MGG-stained · bone marrow aspirate smear:
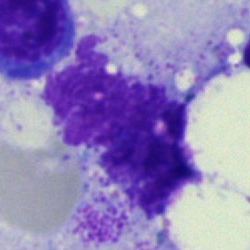

Impression — artifact.